Bone marrow smear: 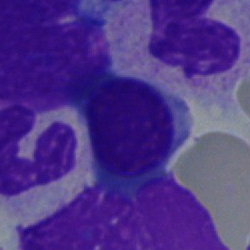
Q: What is the morphological classification of this cell?
A: Lymphocyte.